Peripheral blood smear. 400×400. Romanowsky stain:
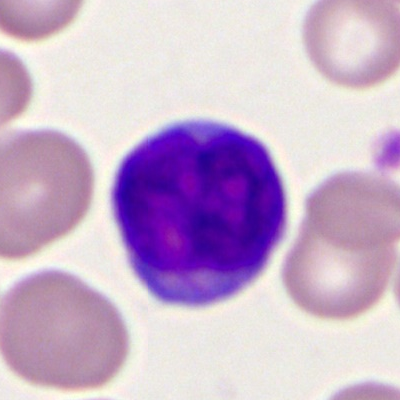Impression → myeloblast.